Peripheral blood film · cell of interest centered in the field
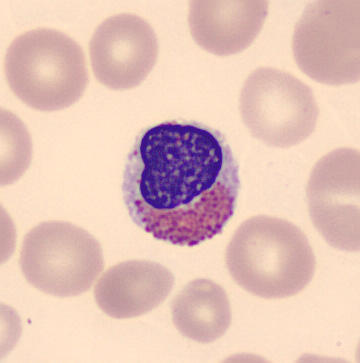

Cell at the center identified as an eosinophil.